MGG-stained · field centered on one cell · bone marrow smear: 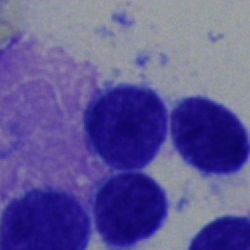

Q: What is shown here?
A: It is a lymphocyte.